Bone marrow smear.
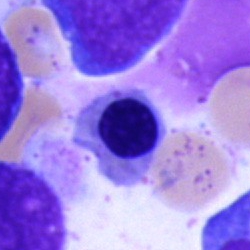The classification is nucleated red blood cell.